Brightfield, 40× oil-immersion objective. Pappenheim-stained. Bone marrow aspirate smear: 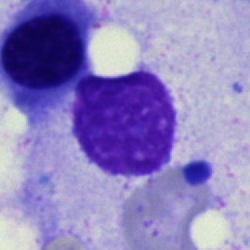
Morphological class: artifact.